Romanowsky stain. Cell of interest centered in the field. Peripheral blood smear:
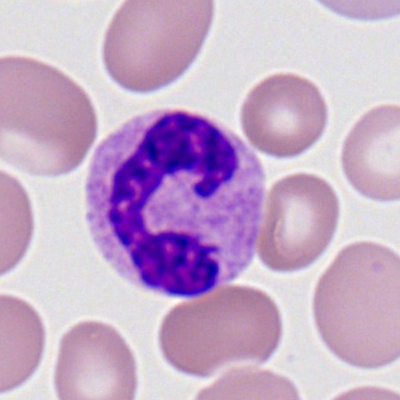
Specimen: peripheral blood smear.
Cell type: polymorphonuclear neutrophil.
Lineage: myeloid.